Bone marrow smear: 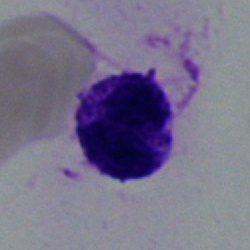

{"cell_type": "basophilic granulocyte", "lineage": "myeloid"}